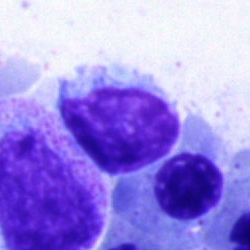
A lymphocyte on a bone marrow smear.